Bone marrow aspirate smear:
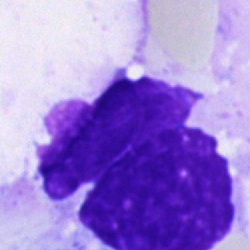
Specimen: bone marrow smear.
Cell type: artifact.